Bone marrow aspirate smear.
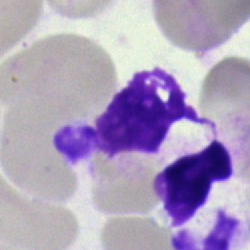
Morphology consistent with an artifact.